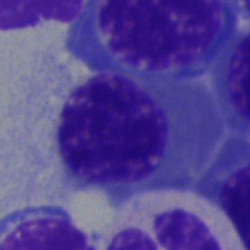
Morphological class — nucleated red blood cell.